Bone marrow aspirate smear · 250×250 px — 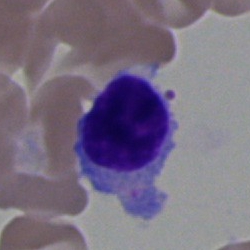

The cell type is lymphocyte.